Bone marrow aspirate smear:
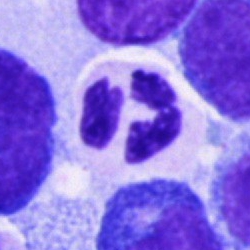
Cell at the center identified as a neutrophil (segmented).